Bone marrow smear — 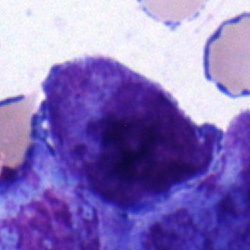
Specimen: bone marrow smear.
Cell type: blast.